Bone marrow smear · field centered on one cell: 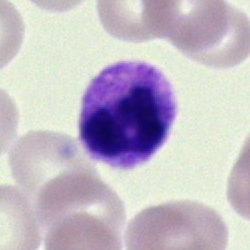The classification is neutrophil (segmented).